Image size 250×250; bone marrow aspirate smear; single-cell crop: 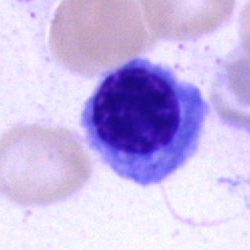
Cell at the center identified as a normoblast.